Bone marrow smear: 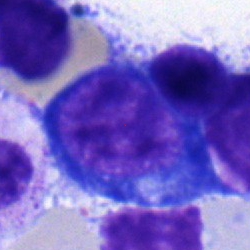

Classification: proerythroblast.